Bone marrow smear — 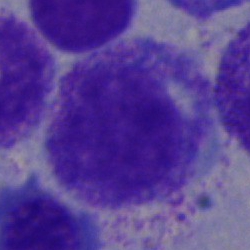Cell type = myelocyte.